MGG-stained · brightfield, 40× oil-immersion objective · bone marrow smear.
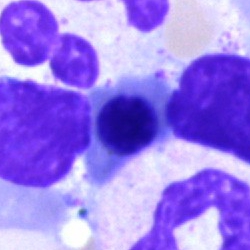An erythroblast.